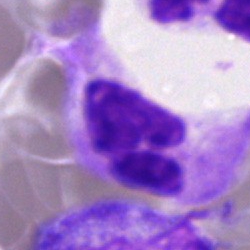{"cell_type": "segmented neutrophil", "lineage": "myeloid"}